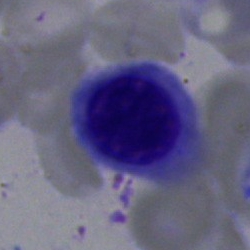 A nucleated red cell.